Brightfield, 100× oil-immersion objective; peripheral blood smear:
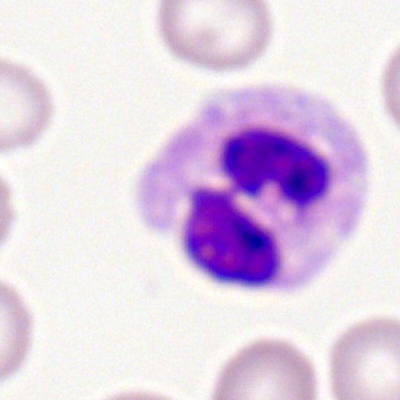
The morphological class is polymorphonuclear neutrophil.